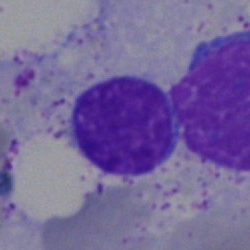Lymphocyte.